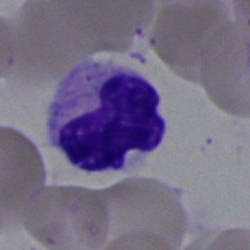 Cell type — polymorphonuclear neutrophil.